Bone marrow smear; cropped around one cell; 250×250 px: 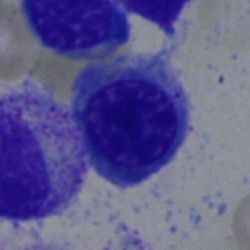 A nucleated red cell.